Bone marrow aspirate smear.
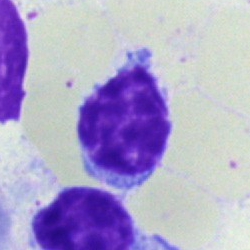 {"cell_type": "lymphocyte"}